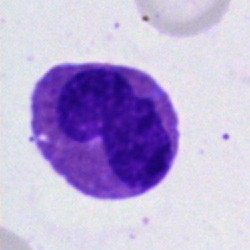
The cell shown is an eosinophilic granulocyte.